Bone marrow aspirate smear — 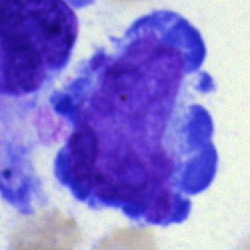
Cell at the center identified as a blast.